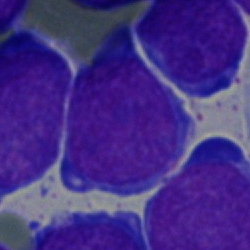Bone marrow aspirate smear, cell at the center — blast.